Bone marrow aspirate smear: 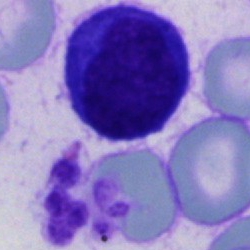
Specimen: bone marrow smear.
Morphological class: unidentifiable cell.